Image size 250×250; bone marrow smear — 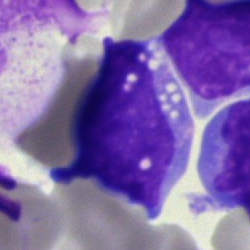

Specimen: bone marrow smear.
Classification: blast.